Bone marrow aspirate smear.
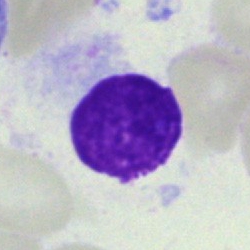
Cell: artifact.